250 by 250 pixels. Brightfield, 40× oil-immersion objective. Bone marrow aspirate smear:
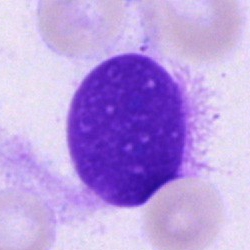

Cell type = artifact.